Bone marrow smear:
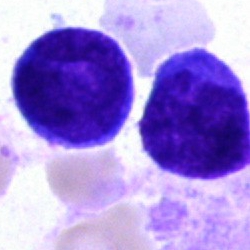

Specimen: bone marrow aspirate smear.
Morphological class: blast.